May-Grünwald-Giemsa stain; cropped around one cell; bone marrow smear: 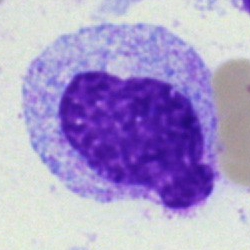{"cell_type": "myelocyte"}